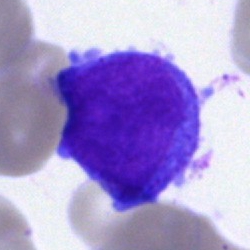Specimen: bone marrow aspirate smear.
Classification: blast.